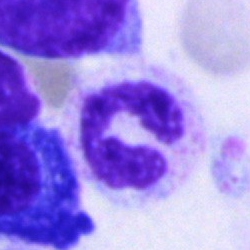 Impression — segmented neutrophil.